MGG-stained · bone marrow smear
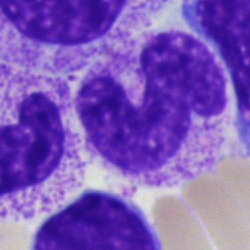 This is a neutrophil (segmented).